Bone marrow smear · 250×250 px
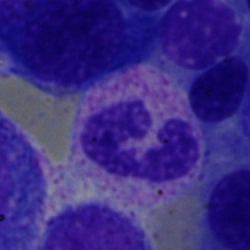

Showing a segmented neutrophil.